May-Grünwald-Giemsa stain; 250×250 px; bone marrow aspirate smear
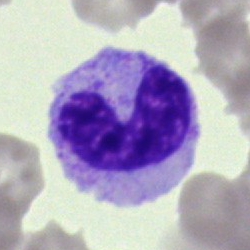Impression → band neutrophil.